Bone marrow aspirate smear · brightfield, 40× oil-immersion objective · single-cell crop.
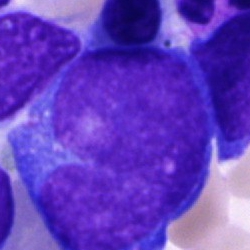 {"cell_type": "blast cell"}